Bone marrow smear: 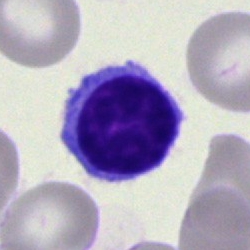

Specimen: bone marrow smear.
Cell type: lymphocyte.
Lineage: lymphoid.